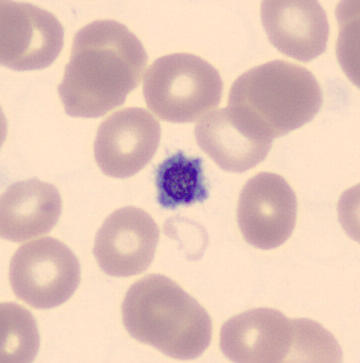 Peripheral blood smear · CellaVision DM96 digital cell image.
The classification is platelet.